MGG-stained; bone marrow aspirate smear; field centered on one cell — 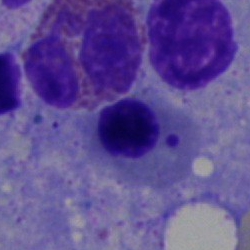 Nucleated red cell.